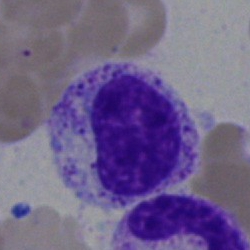

Morphological class = myelocyte.